Bone marrow smear
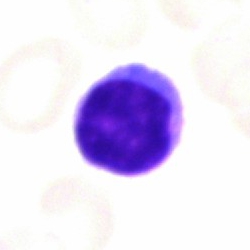

A lymphocyte.